Brightfield, 40× oil-immersion objective; field centered on one cell; bone marrow smear.
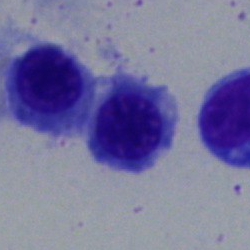
Cell: nucleated red cell.